Bone marrow aspirate smear — 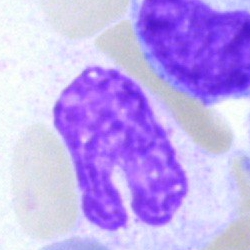
This is an artifact.